Bone marrow aspirate smear.
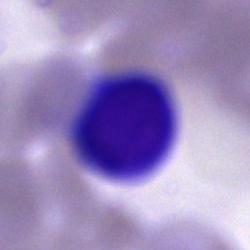

Showing an unidentifiable cell.